Bone marrow smear
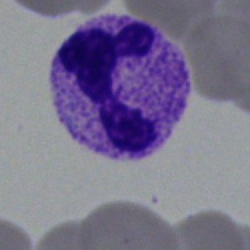Specimen: bone marrow smear.
Morphological class: polymorphonuclear neutrophil.
Lineage: myeloid.